May-Grünwald-Giemsa stain. Single-cell crop. Bone marrow aspirate smear
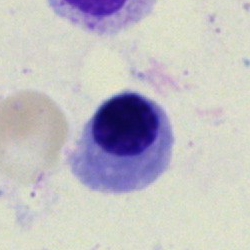Classification: nucleated red cell.